Brightfield, 40× oil-immersion objective · May-Grünwald-Giemsa stain · bone marrow aspirate smear
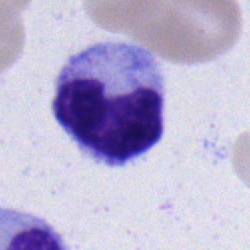

Cell type — metamyelocyte.